May-Grünwald-Giemsa stain · bone marrow smear
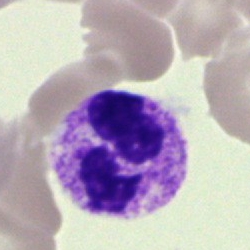
Morphological class: neutrophil (segmented).